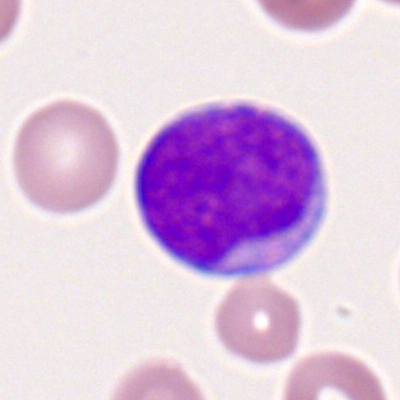

Peripheral blood film, cell at the center — myeloblast.